250×250 px; bone marrow aspirate smear — 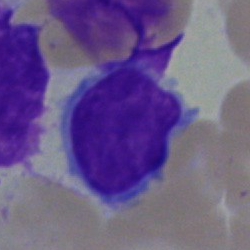Impression → lymphocyte.